Bone marrow smear; 250×250 px; Pappenheim-stained: 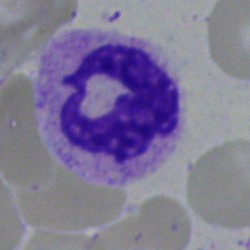
The cell shown is a segmented neutrophil.